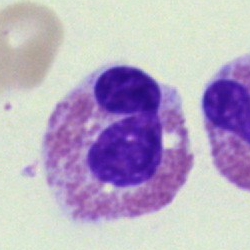 Q: Which cell type is shown here?
A: An eosinophil.